Bone marrow aspirate smear · cell of interest centered in the field.
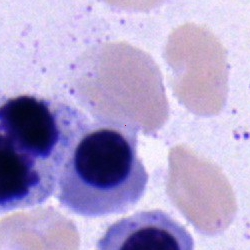

Morphology consistent with an erythroblast.